Bone marrow smear · cell of interest centered in the field · 250 by 250 pixels.
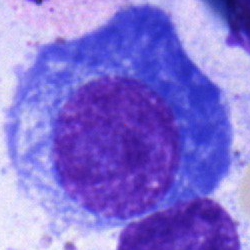A plasma cell.